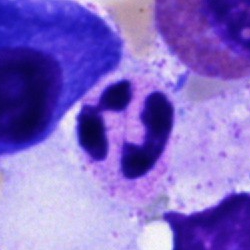

Q: What cell is this?
A: It is a polymorphonuclear neutrophil.